Bone marrow aspirate smear; cell of interest centered in the field: 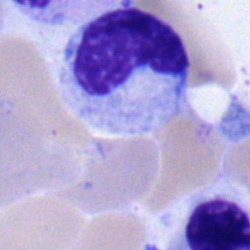 Classification = metamyelocyte.